Bone marrow smear — 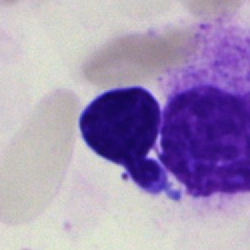

Cell — lymphocyte.